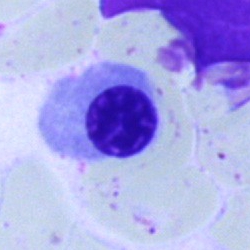
Morphology consistent with a normoblast.